Bone marrow smear: 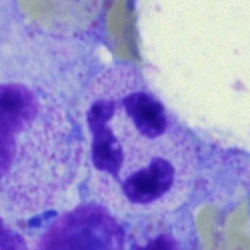Specimen: bone marrow smear.
Cell: segmented neutrophil.
Lineage: myeloid.